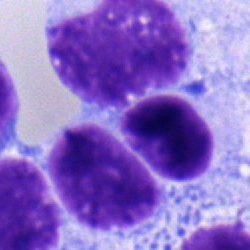A lymphocyte.